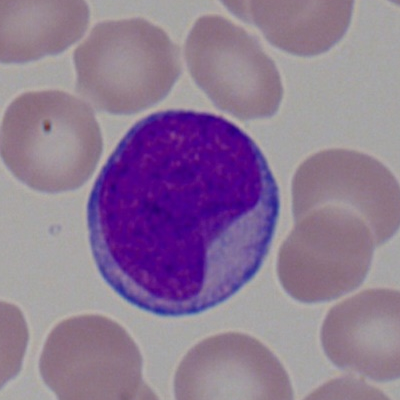 Specimen: peripheral blood film.
Cell type: myeloblast.